Bone marrow smear: 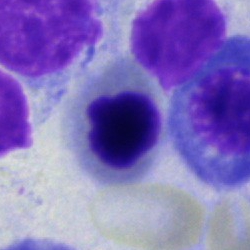

Cell type = nucleated red blood cell.